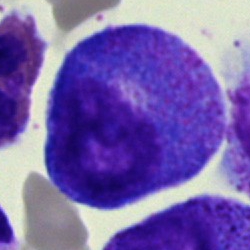
Q: Which cell type is shown here?
A: Progranulocyte.